Peripheral blood smear · Romanowsky-type stain.
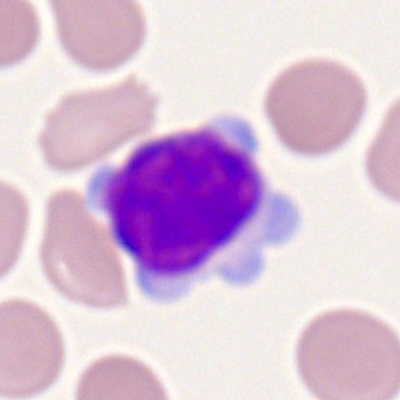
The cell is typical lymphocyte.